Bone marrow aspirate smear
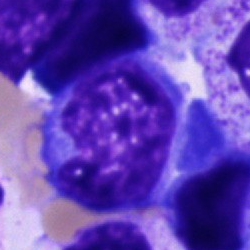
Q: What type of cell is this?
A: This is an unidentifiable cell.